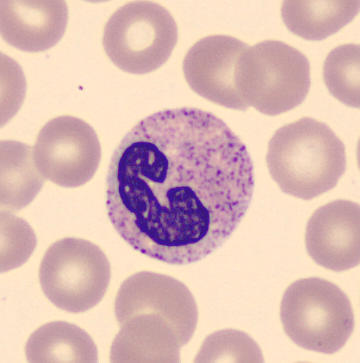

Specimen: peripheral blood smear.
Cell type: segmented neutrophil.
Preparation: Cropped around one cell.